Peripheral blood smear — 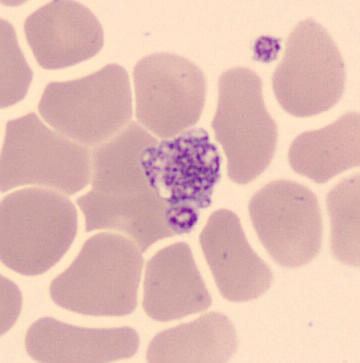

Thrombocyte.